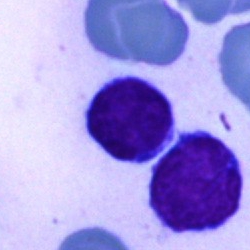Morphology consistent with a lymphocyte.